Bone marrow aspirate smear: 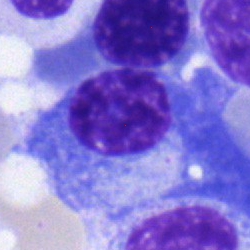Q: What cell is this?
A: It is a plasma cell.